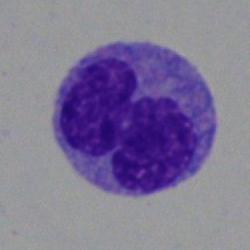

Q: Which cell type is shown here?
A: This is a monocyte.